Bone marrow aspirate smear. Cropped around one cell — 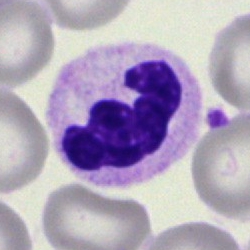Cell at the center identified as a neutrophil (segmented).